MGG-stained. Bone marrow aspirate smear — 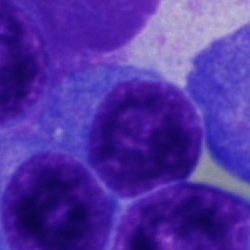Morphology consistent with a plasmacyte.